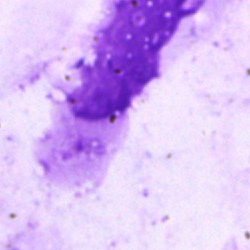
{"cell_type": "artefact"}